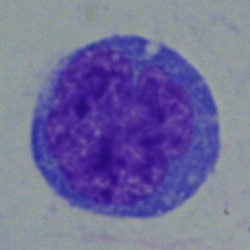This is a blast.